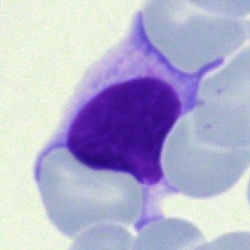

Cell type — lymphocyte.